Bone marrow aspirate smear — 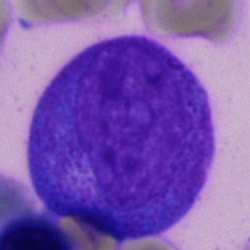
Cell at the center identified as a promyelocyte.